Field centered on one cell; 40× objective, oil immersion; bone marrow aspirate smear: 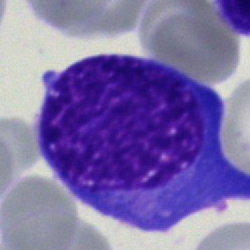
Morphology consistent with an erythroblast.